Bone marrow smear; May-Grünwald-Giemsa stain.
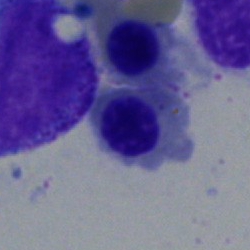 Q: Identify the cell.
A: This is a nucleated red cell.